Pappenheim-stained. Bone marrow smear. Brightfield microscopy, 40× oil immersion
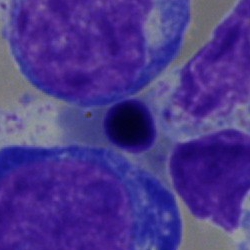Cell type — erythroblast.